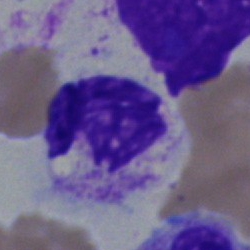 Q: What is shown here?
A: Polymorphonuclear neutrophil.